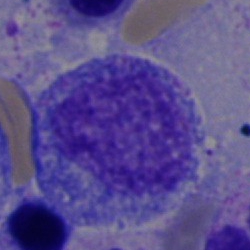Specimen: bone marrow smear.
Cell: progranulocyte.
Lineage: myeloid.